Bone marrow aspirate smear. Cell of interest centered in the field.
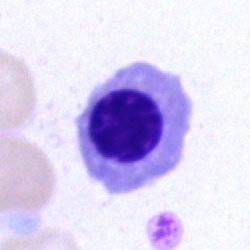 Showing a nucleated red blood cell.